MGG-stained · bone marrow smear.
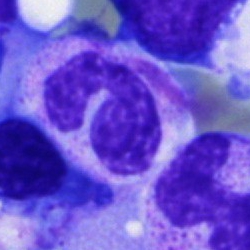
A neutrophil (segmented).